Bone marrow aspirate smear; image size 250×250
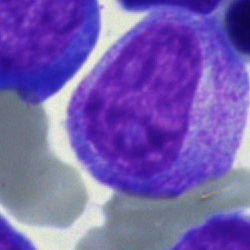

Morphology consistent with a promyelocyte.